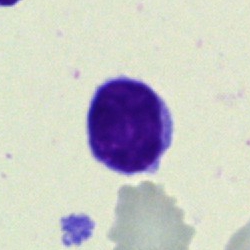
Cell type — lymphocyte.